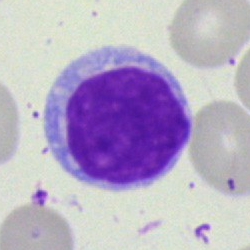

Impression → lymphocyte.